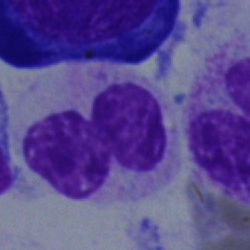 The classification is segmented neutrophil.